Bone marrow aspirate smear · brightfield microscopy, 40× oil immersion — 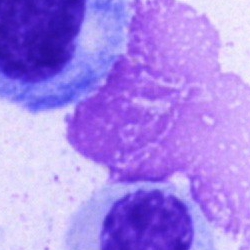 Impression — artefact.